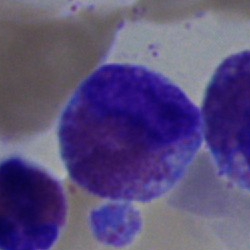The cell is eosinophil.